Bone marrow smear. May-Grünwald-Giemsa stain
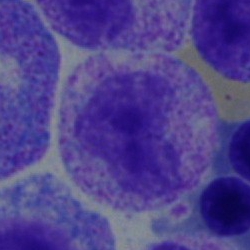This is a metamyelocyte.